Pappenheim-stained. Bone marrow aspirate smear:
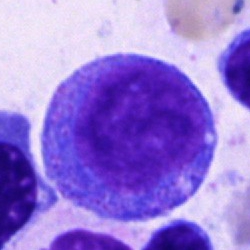This is a progranulocyte.